Bone marrow aspirate smear:
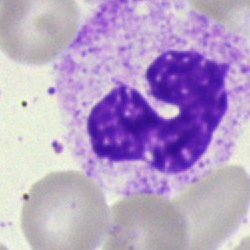Classification = segmented neutrophil.